Image size 250×250. Bone marrow aspirate smear
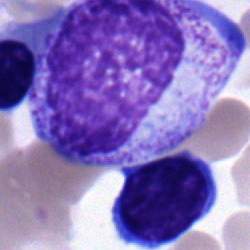

The cell type is myelocyte.